Cropped around one cell · bone marrow aspirate smear
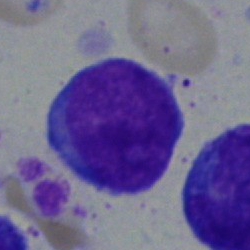This is a blast cell.